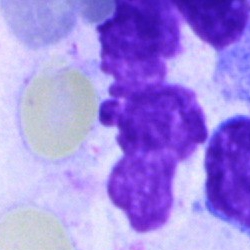This is an artifact.